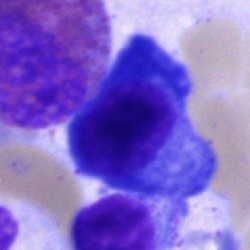 Q: What is shown here?
A: A plasmacyte.